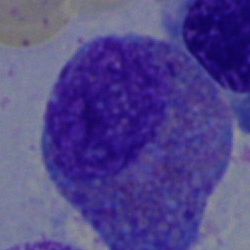 Cell type — eosinophilic granulocyte.